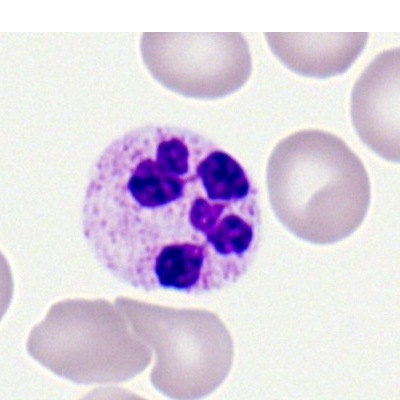 Cell at the center identified as a neutrophil (segmented).